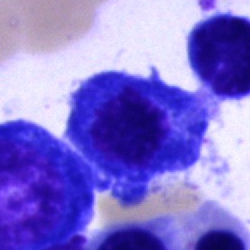
Morphology — plasmacyte.